Bone marrow smear. Single-cell crop: 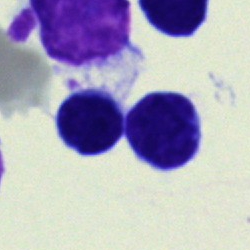
A lymphocyte.